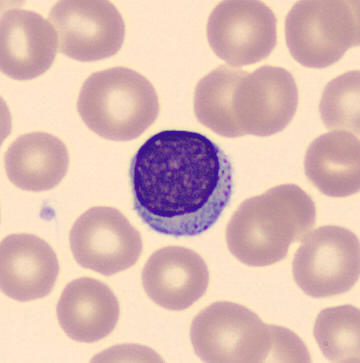

Morphology consistent with a lymphocyte.

Preparation: Peripheral blood film.